Peripheral blood film
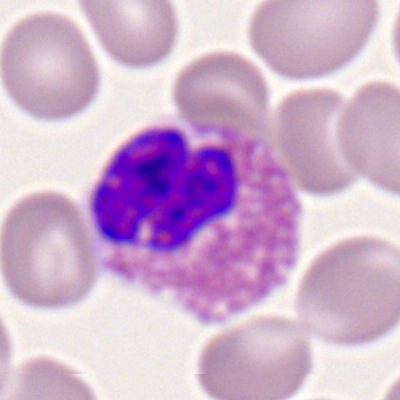 Eosinophil.